Bone marrow aspirate smear:
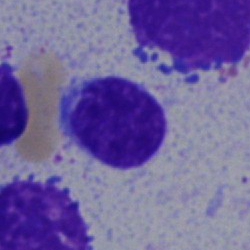

Showing a lymphocyte.